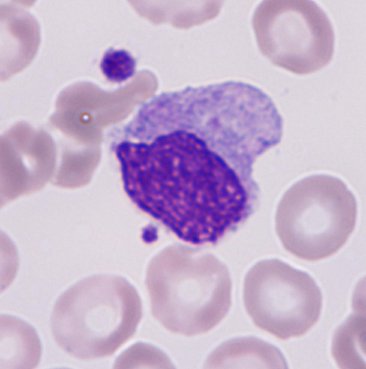Showing a monocyte.